Field centered on one cell · bone marrow smear
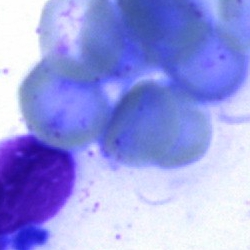

Showing an unidentifiable cell.